Image size 250×250 · bone marrow aspirate smear · brightfield, 40× oil-immersion objective: 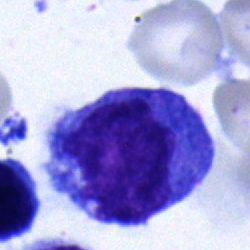
Morphology — promyelocyte.